Peripheral blood film; cropped around one cell; image size 400×400 — 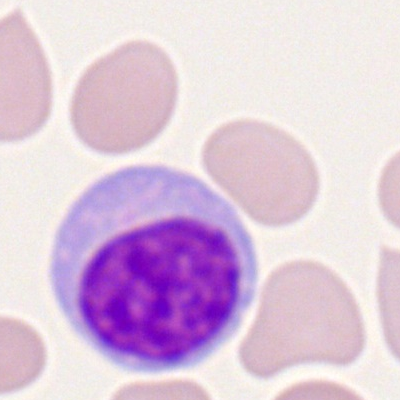 Cell at the center identified as a typical lymphocyte.